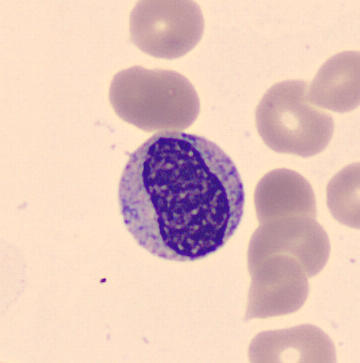 Preparation: Peripheral blood smear.
Cell type = metamyelocyte.